Brightfield microscopy, 40× oil immersion; bone marrow aspirate smear.
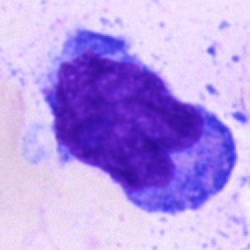

Morphological class — blast cell.